Romanowsky stain; peripheral blood film — 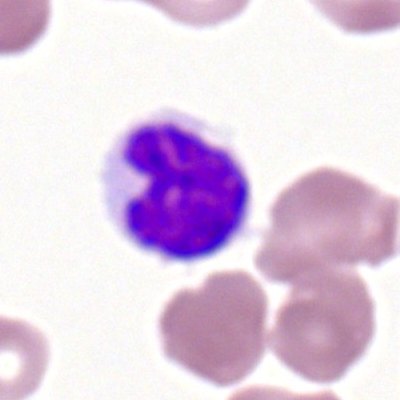 Showing a typical lymphocyte.